Bone marrow aspirate smear:
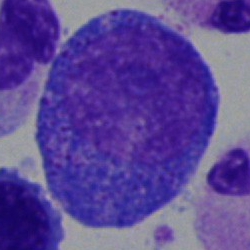 Morphological class = promyelocyte.